Bone marrow aspirate smear.
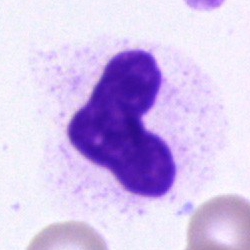
The classification is band-form neutrophil.